250×250; bone marrow smear.
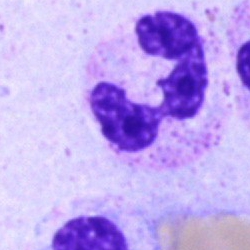
Specimen: bone marrow smear.
Morphological class: segmented neutrophil.